Bone marrow smear; 40× oil immersion
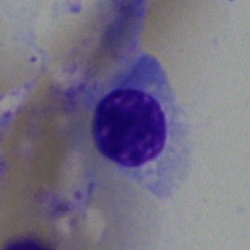 {"cell_type": "nucleated red cell"}